Bone marrow aspirate smear: 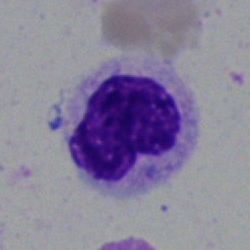
Cell at the center identified as a metamyelocyte.